Peripheral blood smear:
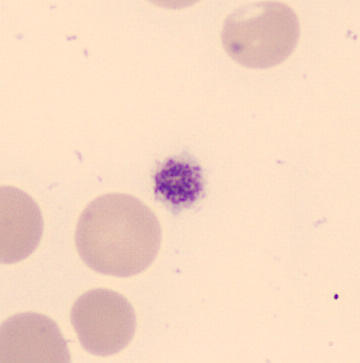Cell type = platelet.